250 by 250 pixels; bone marrow smear: 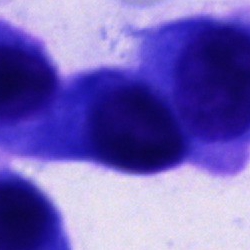Cell not matching the other categories.